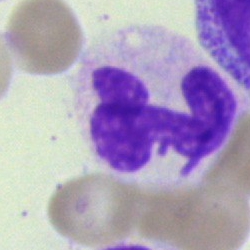Q: What type of cell is this?
A: A neutrophil (segmented).